Bone marrow smear. May-Grünwald-Giemsa/Pappenheim stain — 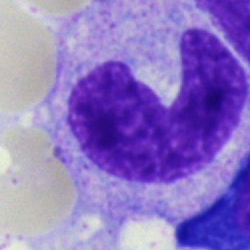
Q: Which cell type is shown here?
A: It is a monocyte.